Bone marrow aspirate smear:
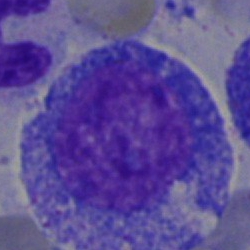Promyelocyte.